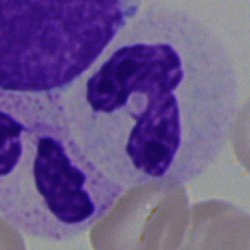Classification = polymorphonuclear neutrophil.